Single-cell crop · bone marrow smear · 40× objective, oil immersion:
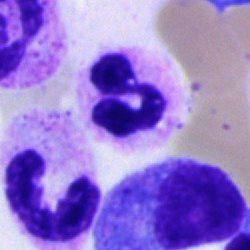 Cell type — polymorphonuclear neutrophil.